Peripheral blood film
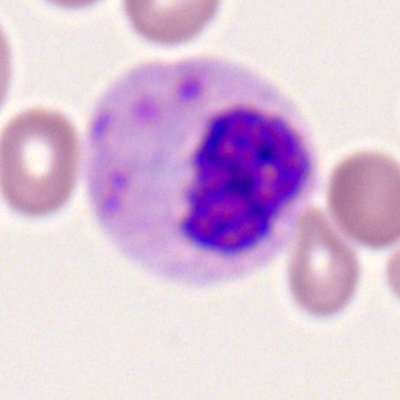Q: What is the morphological classification of this cell?
A: This is a segmented neutrophil.